Bone marrow aspirate smear · single-cell crop · 40× oil immersion: 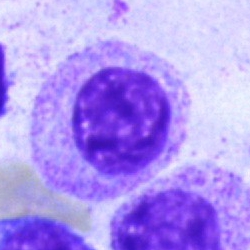Q: What is the morphological classification of this cell?
A: A myelocyte.